Bone marrow smear — 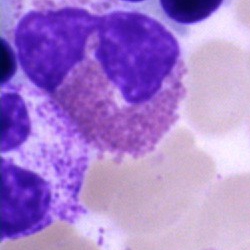Classification: eosinophilic granulocyte.